Peripheral blood film.
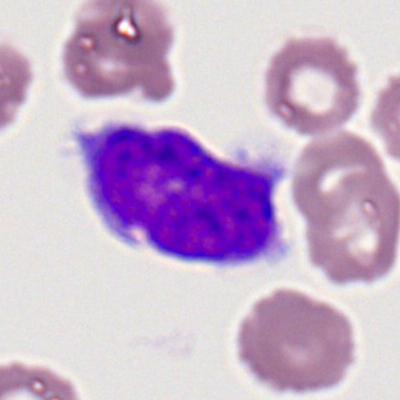Q: What cell is this?
A: A monocyte.